Peripheral blood smear. Romanowsky-stained:
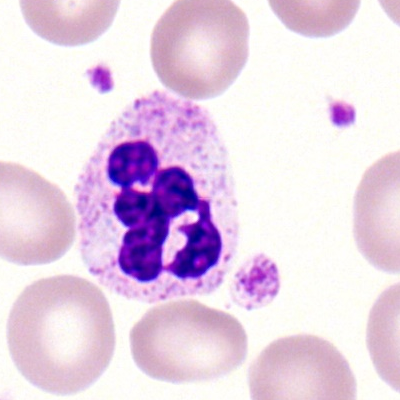 Specimen: peripheral blood film.
Cell: segmented neutrophil.
Lineage: myeloid.